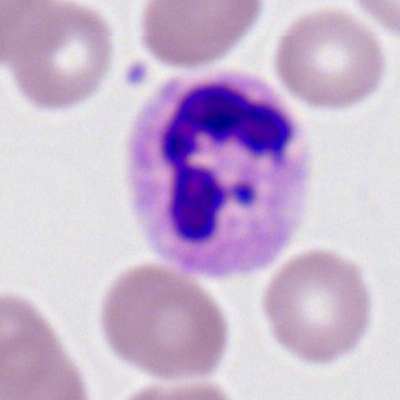{"cell_type": "segmented neutrophil", "lineage": "myeloid"}